250×250 · field centered on one cell · bone marrow smear
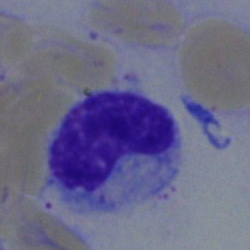
Cell type = metamyelocyte.